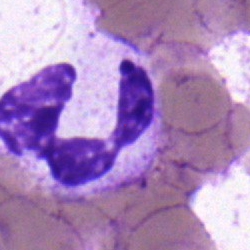The cell shown is a polymorphonuclear neutrophil.